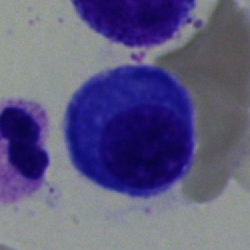

Q: Identify the cell.
A: This is a plasmacyte.